Peripheral blood smear: 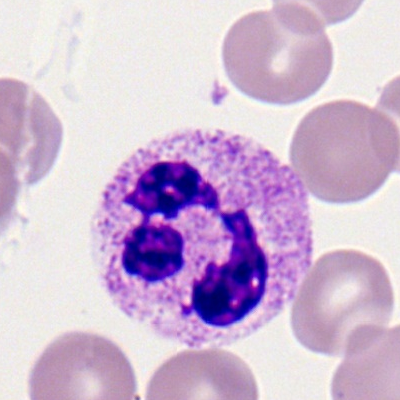Morphology → segmented neutrophil.